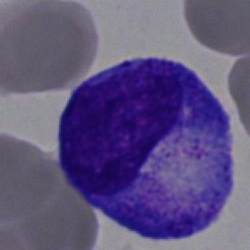 Cell type: promyelocyte.